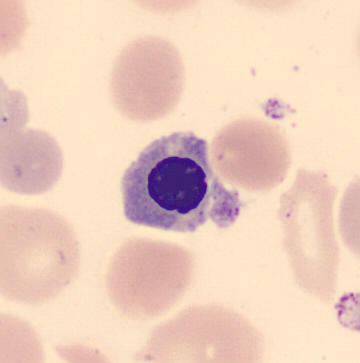
Specimen: peripheral blood film.
Cell: nucleated red cell.